Brightfield microscopy, 40× oil immersion; bone marrow smear:
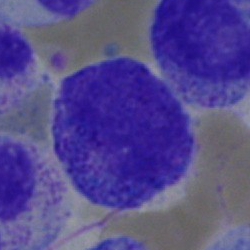 Myelocyte.